Bone marrow smear:
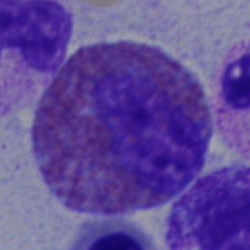The cell shown is an eosinophilic granulocyte.